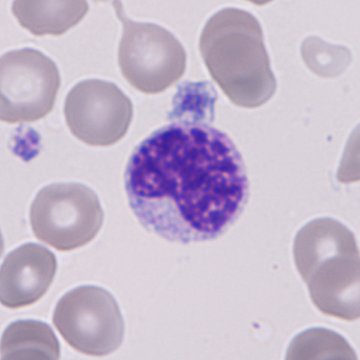Preparation: Peripheral blood smear. May Grünwald-Giemsa stain. 360 by 360 pixels. Immature granulocyte (promyelocyte, myelocyte or metamyelocyte).